Bone marrow smear · 250×250 px · Pappenheim-stained — 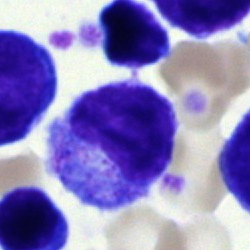

Metamyelocyte.